Bone marrow smear:
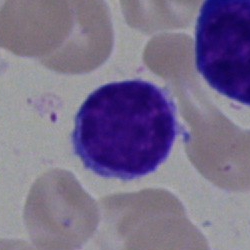
The classification is lymphocyte.